Bone marrow smear — 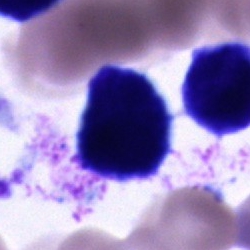

Cell = unidentifiable cell.